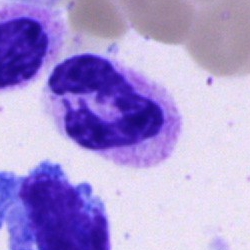

Q: What is shown here?
A: A polymorphonuclear neutrophil.